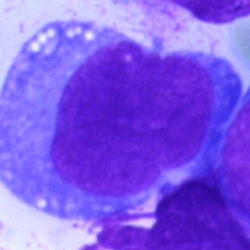

Cell type = blast.